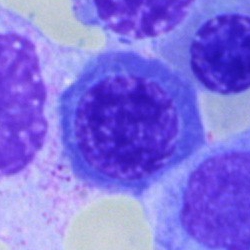

This is a normoblast.